MGG-stained; 250×250; bone marrow smear — 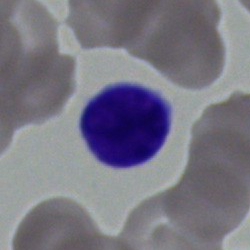

Q: What is shown here?
A: Lymphocyte.